Bone marrow smear: 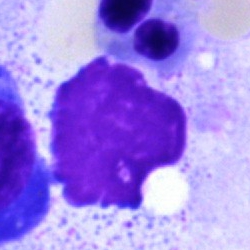Impression → artefact.